Bone marrow smear
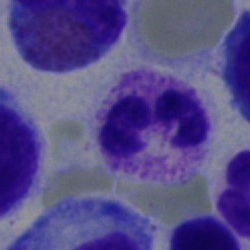

Classification — neutrophil (segmented).